Bone marrow smear.
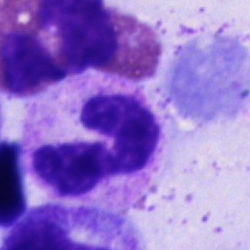This is a band-form neutrophil.